40× objective, oil immersion. Bone marrow aspirate smear.
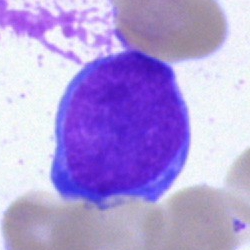

Impression → blast cell.